Bone marrow aspirate smear:
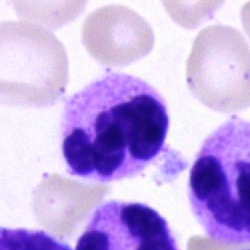

The classification is neutrophil (segmented).